Bone marrow smear: 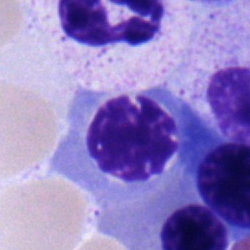

Morphological class — nucleated red blood cell.